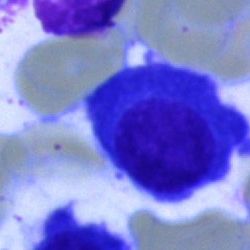
Cell type — plasmacyte.